Bone marrow smear:
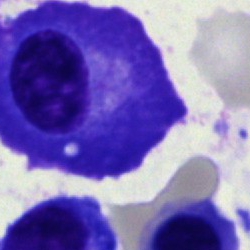Showing a plasma cell.